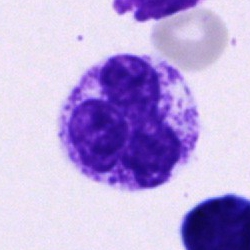 Specimen: bone marrow aspirate smear.
Morphological class: segmented neutrophil.
Lineage: myeloid.